250×250 · bone marrow smear.
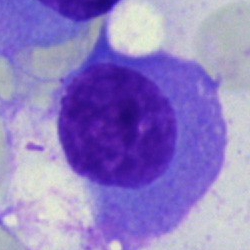 The classification is plasmacyte.